250×250; cropped around one cell; bone marrow aspirate smear — 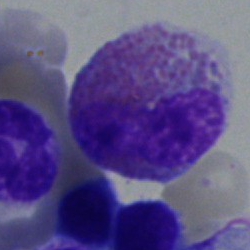

Q: Identify the cell.
A: This is an eosinophil.